Brightfield, 40× oil-immersion objective · single-cell crop · bone marrow smear
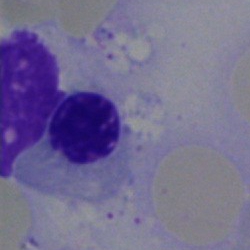

Nucleated red blood cell.